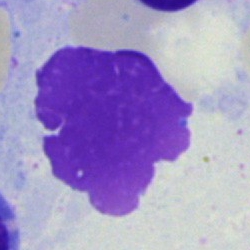Artefact.